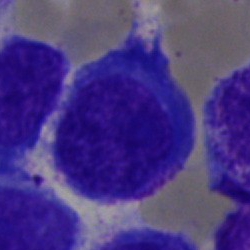
Morphology consistent with a blast.